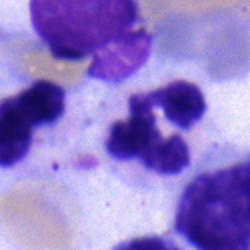
Neutrophil (segmented).